Bone marrow aspirate smear.
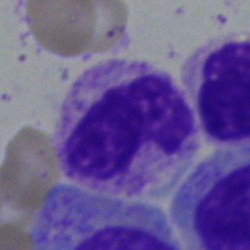
Specimen: bone marrow aspirate smear.
Morphological class: band-form neutrophil.